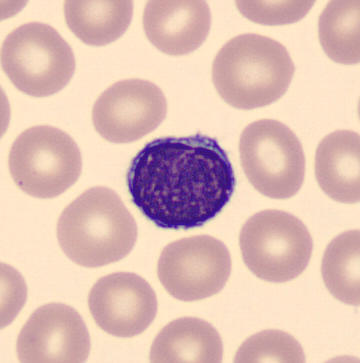
Peripheral blood film. Cell of interest centered in the field.

Cell at the center identified as a lymphocyte.